Field centered on one cell · bone marrow aspirate smear
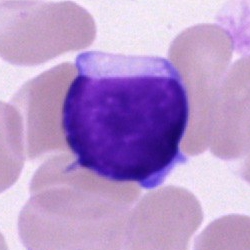The cell shown is a lymphocyte.